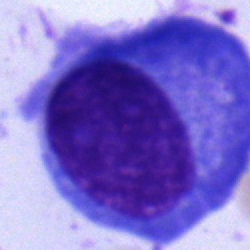
Q: What type of cell is this?
A: This is a plasma cell.